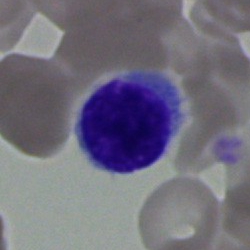
Q: Identify the cell.
A: This is a lymphocyte.